Peripheral blood film.
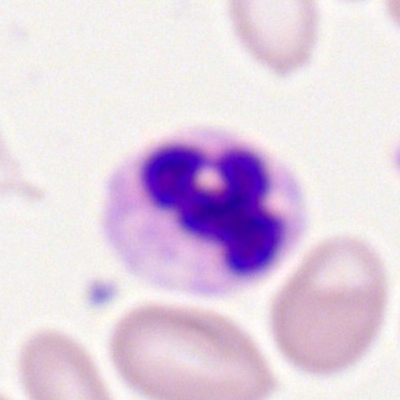 Neutrophil (segmented).